Bone marrow aspirate smear
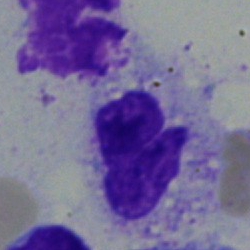Q: What type of cell is this?
A: A segmented neutrophil.